Bone marrow aspirate smear: 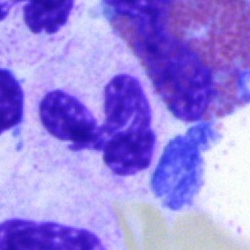
Morphology consistent with a polymorphonuclear neutrophil.